Bone marrow aspirate smear — 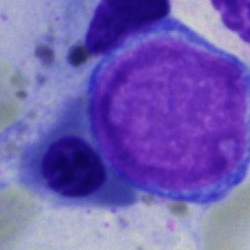 Classification — proerythroblast.